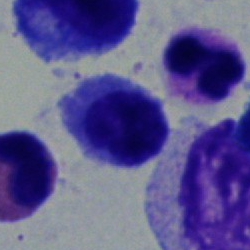Cell: nucleated red cell.